Bone marrow smear: 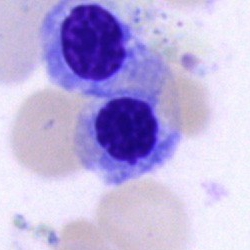

Cell = nucleated red blood cell.